Bone marrow aspirate smear — 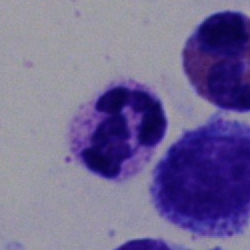
Morphology consistent with a neutrophil (segmented).